Bone marrow smear: 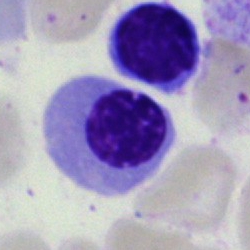
Specimen: bone marrow smear.
Cell type: normoblast.